Bone marrow aspirate smear · brightfield microscopy, 40× oil immersion.
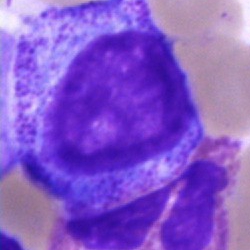
Morphology consistent with a progranulocyte.